Bone marrow aspirate smear:
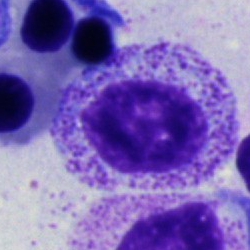
Cell type: myelocyte.